Bone marrow aspirate smear; 250×250; cropped around one cell.
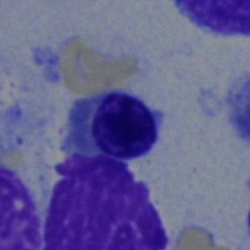

Showing an erythroblast.